Bone marrow aspirate smear
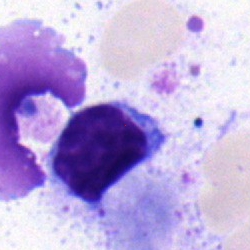Cell = lymphocyte.